Brightfield microscopy, 40× oil immersion; field centered on one cell; bone marrow aspirate smear: 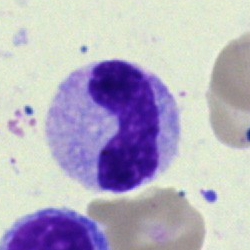
A neutrophil (band).